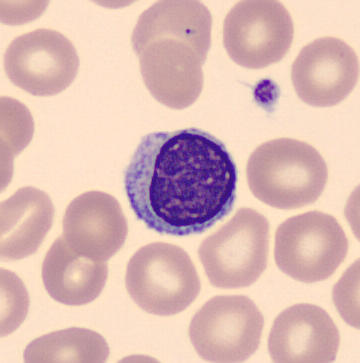

Peripheral blood film.

Morphology → lymphocyte.